Bone marrow aspirate smear:
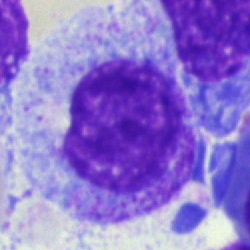
Morphology consistent with a progranulocyte.